Bone marrow aspirate smear
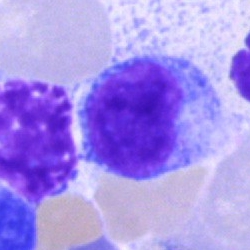 Q: What type of cell is this?
A: This is a lymphocyte.